250×250 px; bone marrow aspirate smear — 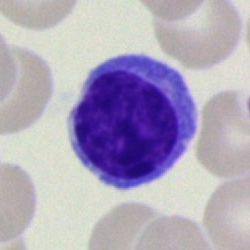
Cell type — lymphocyte.